Bone marrow aspirate smear: 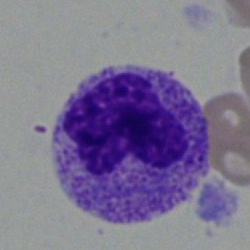 Classification: segmented neutrophil.